Bone marrow aspirate smear. 40× oil immersion — 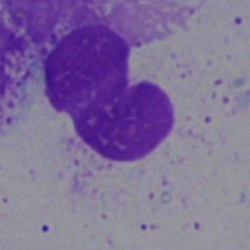 Morphology → artefact.